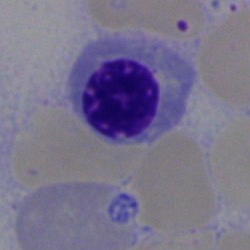 Single-cell crop from a bone marrow smear: nucleated red cell.